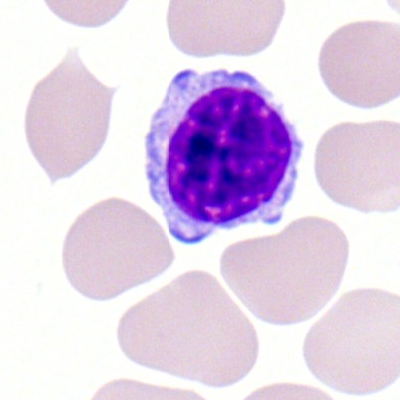
Lymphocyte.